Brightfield microscopy, 40× oil immersion · bone marrow aspirate smear — 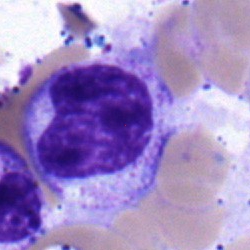 Impression — metamyelocyte.